40× objective, oil immersion; May-Grünwald-Giemsa stain; bone marrow aspirate smear:
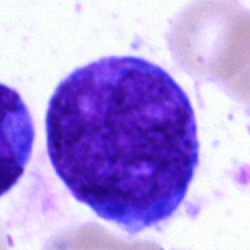Blast cell.